Bone marrow aspirate smear — 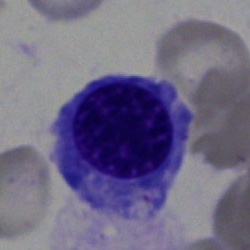 Specimen: bone marrow smear.
Classification: nucleated red cell.
Lineage: erythroid.